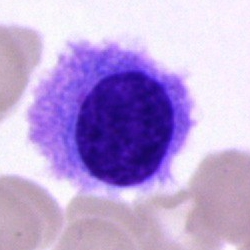

Q: What is shown here?
A: Hairy cell.